Bone marrow aspirate smear:
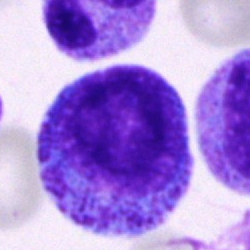This is a progranulocyte.